Bone marrow aspirate smear: 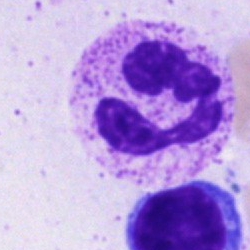

Specimen: bone marrow smear.
Cell type: polymorphonuclear neutrophil.
Lineage: myeloid.